Bone marrow aspirate smear
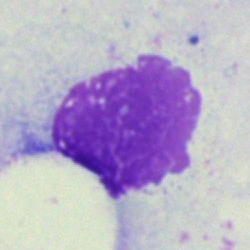 The cell is artefact.